Bone marrow smear · brightfield, 40× oil-immersion objective:
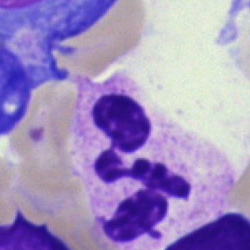 {"cell_type": "segmented neutrophil"}